Pappenheim-stained; bone marrow smear:
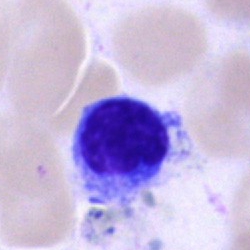

A lymphocyte.